Bone marrow aspirate smear — 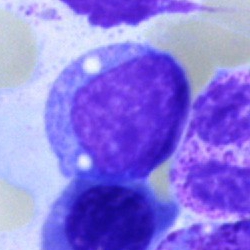Cell: blast.